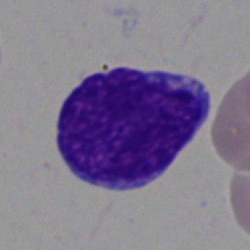 Q: What is shown here?
A: It is a blast cell.